Bone marrow smear; cropped around one cell; May-Grünwald-Giemsa stain: 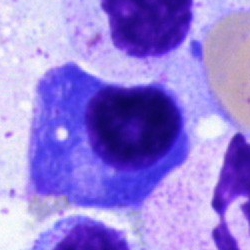 Cell at the center identified as a plasmacyte.